Bone marrow aspirate smear · field centered on one cell
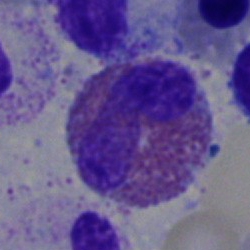 This is an eosinophilic granulocyte.